Field centered on one cell · bone marrow aspirate smear · Pappenheim-stained:
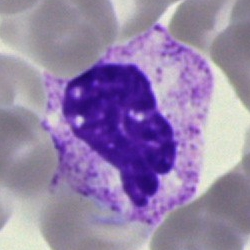
Morphology consistent with a neutrophil (segmented).